40× oil immersion; bone marrow smear; image size 250×250 — 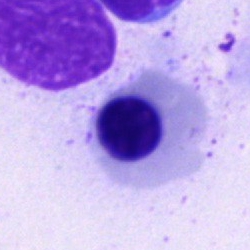
Showing an erythroblast.